Bone marrow aspirate smear. May-Grünwald-Giemsa/Pappenheim stain:
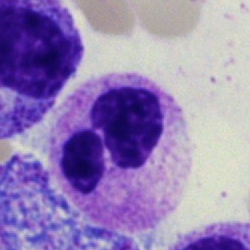

This is a polymorphonuclear neutrophil.